Field centered on one cell; bone marrow smear; 40× objective, oil immersion:
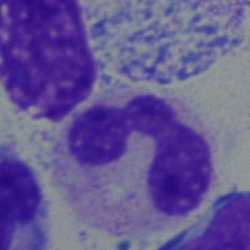
Morphology consistent with a neutrophil (band).